Field centered on one cell. Bone marrow aspirate smear. Brightfield, 40× oil-immersion objective: 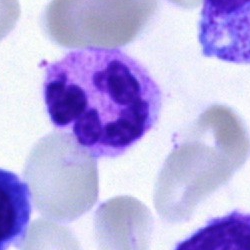
Morphology — neutrophil (segmented).